Bone marrow smear · brightfield microscopy, 40× oil immersion · 250×250 px
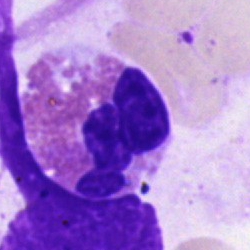

The cell shown is an eosinophilic granulocyte.